Bone marrow aspirate smear. Field centered on one cell
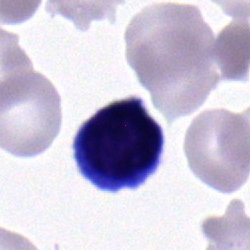 Showing an erythroblast.